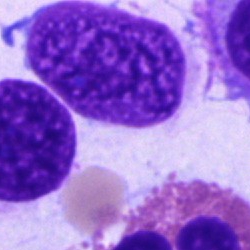
Morphology consistent with an artefact.